Bone marrow smear: 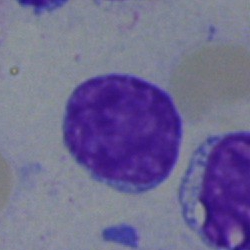 Q: What cell is this?
A: A lymphocyte.